Bone marrow aspirate smear — 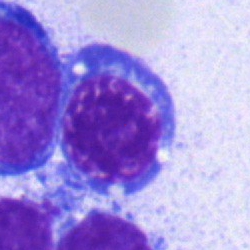The classification is erythroblast.